Bone marrow aspirate smear; 250 by 250 pixels — 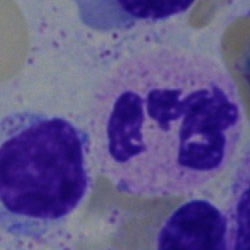 Morphological class: neutrophil (segmented).